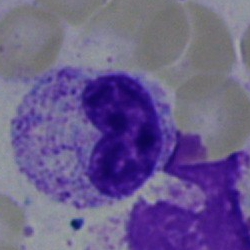 This is a band-form neutrophil.